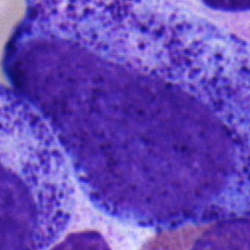The cell type is promyelocyte.